Bone marrow aspirate smear
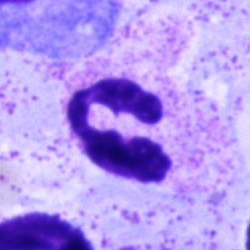

Q: What is the morphological classification of this cell?
A: Neutrophil (segmented).